Bone marrow aspirate smear.
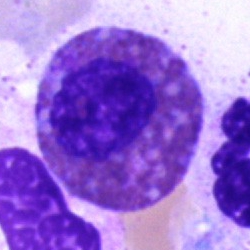
Cell type — eosinophil.